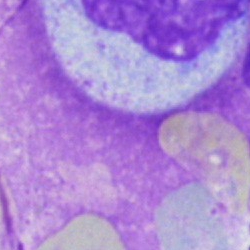Specimen: bone marrow aspirate smear.
Classification: artifact.